Bone marrow smear
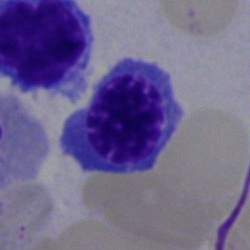 Cell at the center identified as a normoblast.